Bone marrow aspirate smear; field centered on one cell: 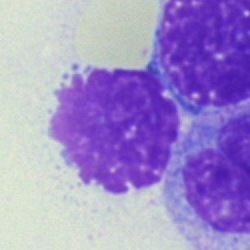 Morphology — artifact.